Bone marrow aspirate smear: 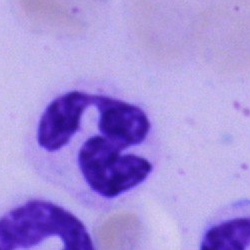 Morphological class — neutrophil (segmented).